Bone marrow smear
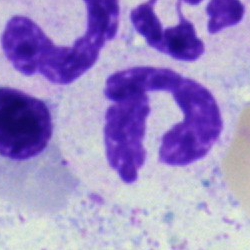Specimen: bone marrow aspirate smear.
Cell: polymorphonuclear neutrophil.